Bone marrow smear. MGG-stained.
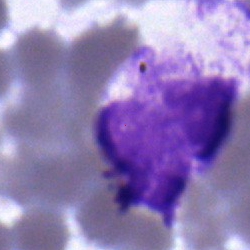 {"cell_type": "neutrophil (segmented)"}